Bone marrow smear.
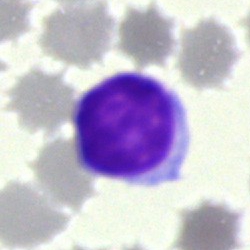

Lymphocyte.